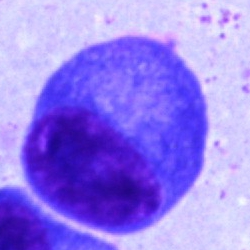
Bone marrow smear showing a plasmacyte.